Bone marrow aspirate smear:
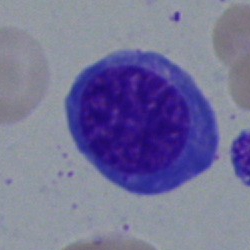 Erythroblast.